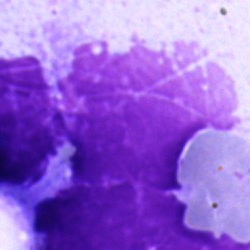Morphology consistent with an artefact.